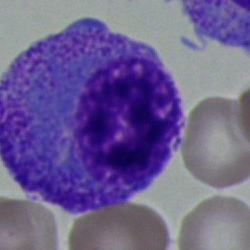

Q: What type of cell is this?
A: This is a progranulocyte.